Bone marrow smear — 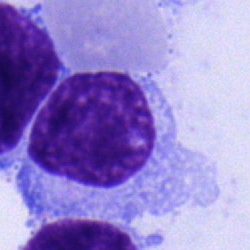

Cell type = lymphocyte.